Brightfield, 40× oil-immersion objective · bone marrow aspirate smear
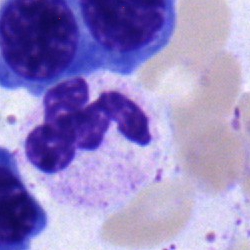The cell shown is a neutrophil (segmented).